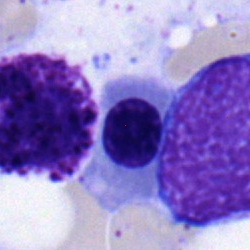
Cell type — erythroblast.